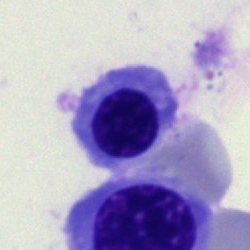

Bone marrow smear showing an erythroblast.